Peripheral blood smear:
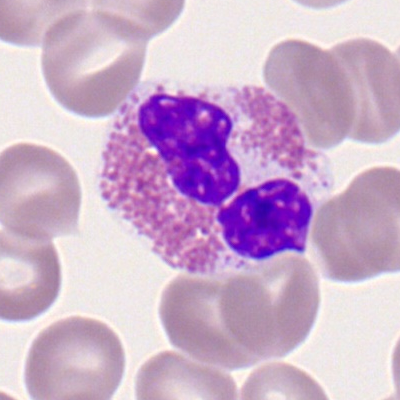 Morphology consistent with an eosinophilic granulocyte.